May-Grünwald-Giemsa stain; bone marrow smear; cropped around one cell
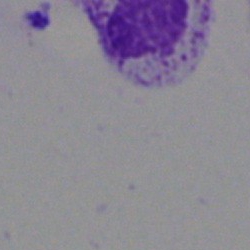 Specimen: bone marrow aspirate smear.
Cell type: artifact.